Bone marrow smear: 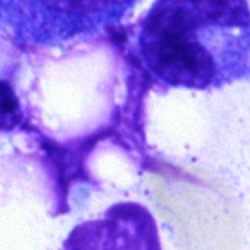Q: What is shown here?
A: Artifact.